Peripheral blood smear
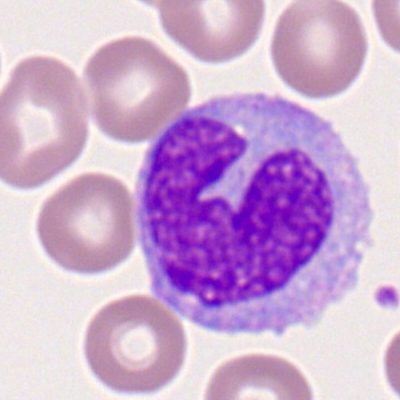Specimen: peripheral blood film.
Cell: monocyte.
Lineage: myeloid.